Cell of interest centered in the field; bone marrow smear — 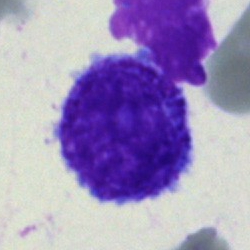 A blast cell.